Bone marrow aspirate smear · May-Grünwald-Giemsa/Pappenheim stain
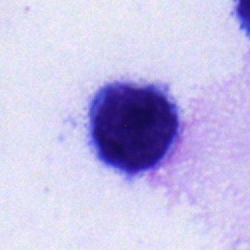

Cell at the center identified as a lymphocyte.